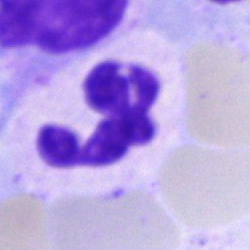 Morphology consistent with a neutrophil (segmented).